Bone marrow smear; 250×250; MGG-stained
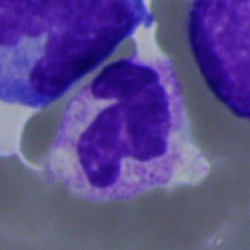
Q: Identify the cell.
A: Polymorphonuclear neutrophil.